250 by 250 pixels. 40× oil immersion. Bone marrow smear:
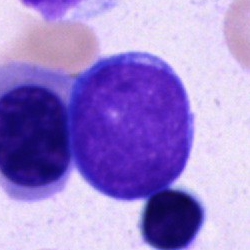 Cell type = blast.